Bone marrow smear: 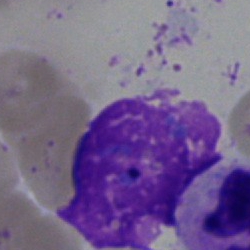 Q: What is shown here?
A: This is an artifact.